Bone marrow smear
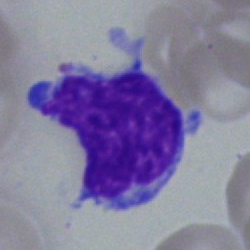

Classification — lymphocyte.